Peripheral blood smear
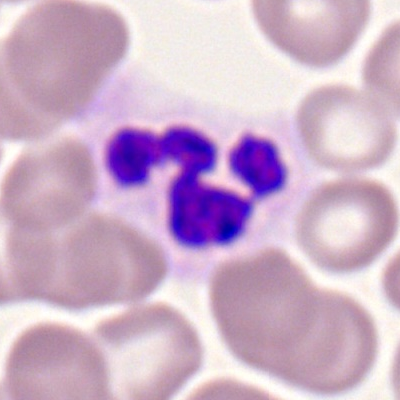

Morphology consistent with a polymorphonuclear neutrophil.